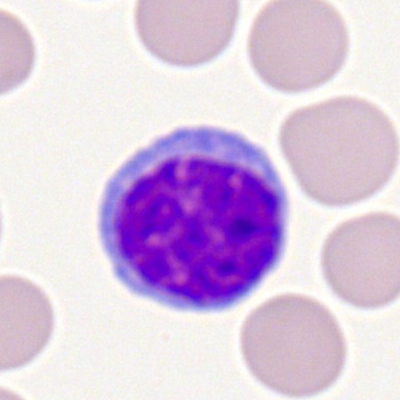
The cell shown is a typical lymphocyte.